Pappenheim-stained; 250×250; bone marrow smear: 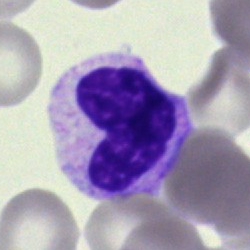
Cell — metamyelocyte.